Bone marrow smear. 250×250 px. May-Grünwald-Giemsa/Pappenheim stain — 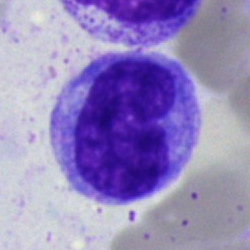

Q: What is the morphological classification of this cell?
A: A monocyte.